Field centered on one cell; bone marrow aspirate smear
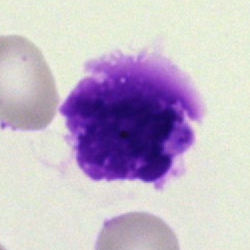
Impression — artefact.